Bone marrow smear.
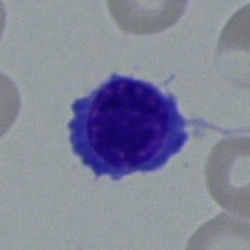Morphology consistent with a lymphocyte.